Bone marrow smear.
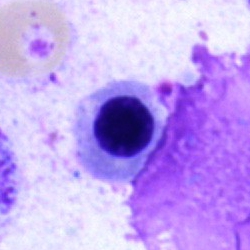

Q: What is the morphological classification of this cell?
A: Erythroblast.